Bone marrow aspirate smear.
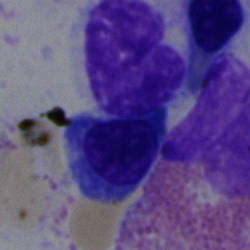

The morphological class is normoblast.